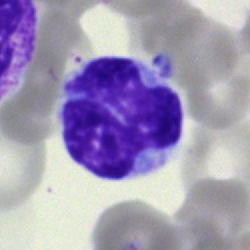

Specimen: bone marrow aspirate smear.
Morphological class: monocyte.
Lineage: myeloid.